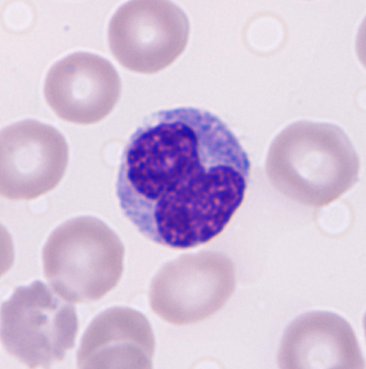 A monocyte. Preparation: Peripheral blood film.